250×250 px; bone marrow smear.
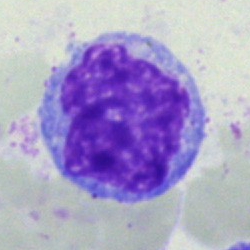 Showing a monocyte.